Cell of interest centered in the field; bone marrow smear
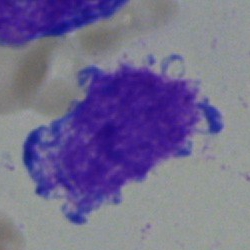

A blast.